Bone marrow smear. Field centered on one cell. 250 by 250 pixels:
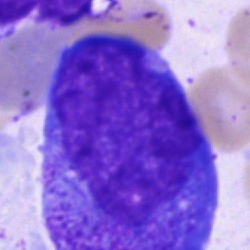

Specimen: bone marrow smear.
Cell: progranulocyte.
Lineage: myeloid.